Peripheral blood film; 100× oil immersion, 14.14 px/µm: 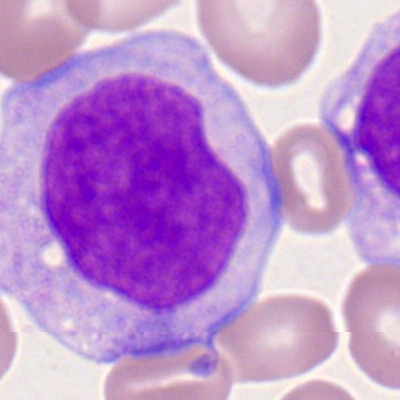

The cell shown is a monoblast.